Bone marrow smear · image size 250×250 · May-Grünwald-Giemsa stain: 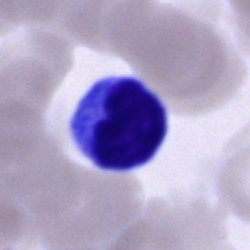 Specimen: bone marrow aspirate smear.
Morphological class: lymphocyte.